Bone marrow smear; cell of interest centered in the field:
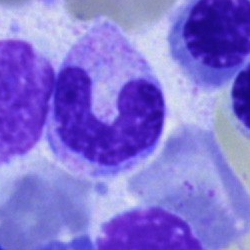 Q: What is the morphological classification of this cell?
A: A stab cell.